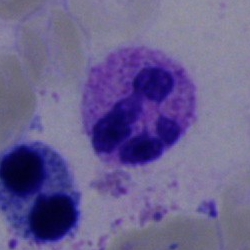 Specimen: bone marrow aspirate smear.
Cell: segmented neutrophil.
Lineage: myeloid.